Bone marrow aspirate smear:
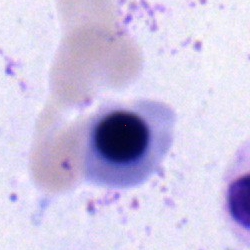{"cell_type": "nucleated red blood cell", "lineage": "erythroid"}